Bone marrow smear: 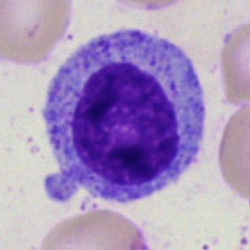
Cell type: myelocyte.